Bone marrow aspirate smear.
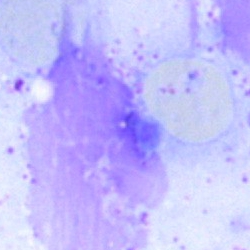
Impression → artifact.